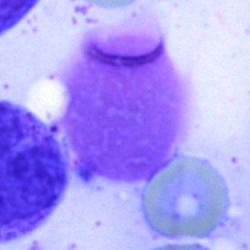The cell shown is an artefact.